Bone marrow smear; brightfield microscopy, 40× oil immersion; May-Grünwald-Giemsa stain — 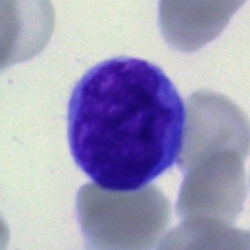

Cell = lymphocyte.